Bone marrow aspirate smear — 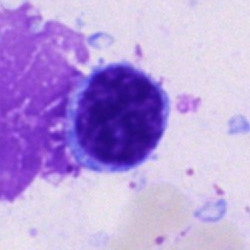

The cell shown is a lymphocyte.